Bone marrow aspirate smear. MGG-stained — 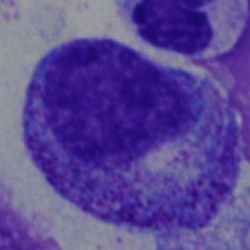
Q: What type of cell is this?
A: It is a promyelocyte.